Bone marrow aspirate smear — 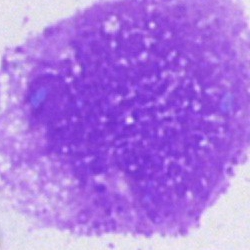 Artefact.